Bone marrow smear — 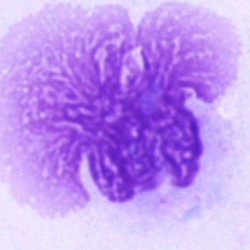

This is an artefact.